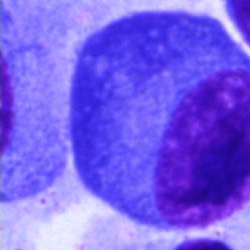 Q: What cell is this?
A: A plasmacyte.